250×250 px · bone marrow smear — 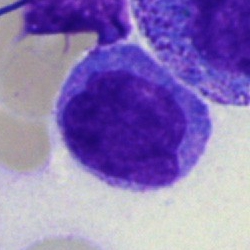 Morphology → monocyte.